Bone marrow smear. Cropped around one cell — 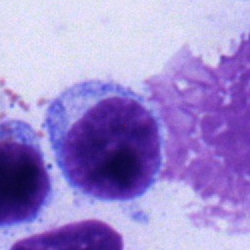 Morphology — lymphocyte.